Bone marrow aspirate smear:
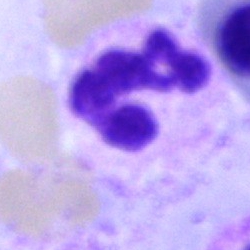 Q: What is the morphological classification of this cell?
A: This is a neutrophil (segmented).